Bone marrow smear — 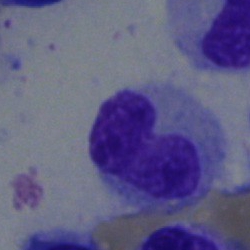

Q: What cell is this?
A: A stab cell.